Field centered on one cell · bone marrow aspirate smear · brightfield microscopy, 40× oil immersion.
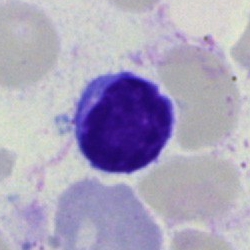 Morphology consistent with a lymphocyte.